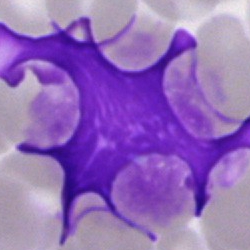 The cell type is artefact.